Bone marrow smear.
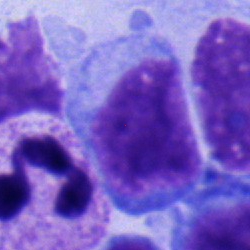The cell shown is a lymphocyte.